250×250; bone marrow aspirate smear — 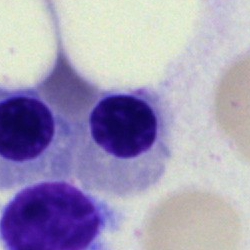
Q: Identify the cell.
A: This is a nucleated red cell.